Bone marrow aspirate smear: 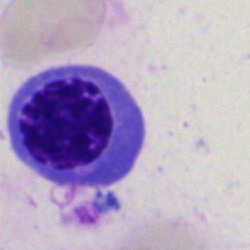Cell at the center identified as a normoblast.